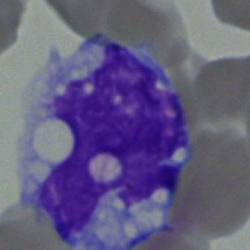

Cell at the center identified as a monocyte.